Brightfield microscopy, 40× oil immersion. 250×250. Bone marrow smear: 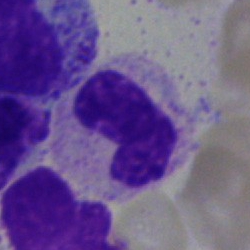 Cell type = stab cell.